Bone marrow smear: 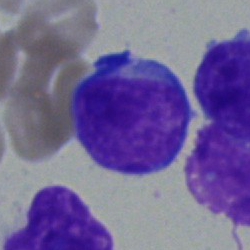

Specimen: bone marrow aspirate smear.
Classification: lymphocyte.